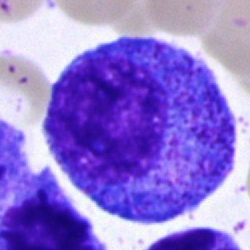

The morphological class is progranulocyte.